Bone marrow aspirate smear: 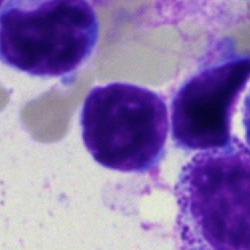
Classification = lymphocyte.